Bone marrow smear:
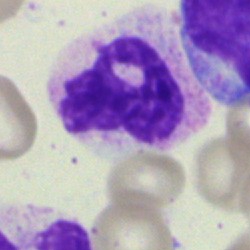

Specimen: bone marrow aspirate smear.
Cell type: polymorphonuclear neutrophil.